Bone marrow smear · 250 by 250 pixels · May-Grünwald-Giemsa stain — 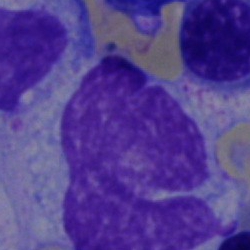

An artefact.